Bone marrow smear. 40× oil immersion. Cropped around one cell:
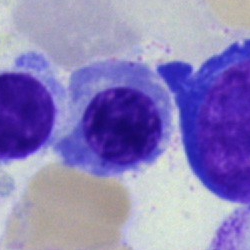
Q: What is shown here?
A: A nucleated red cell.